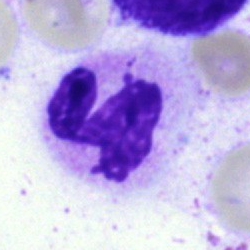Morphological class: neutrophil (segmented).